Bone marrow smear.
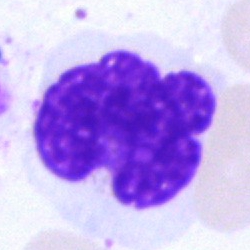 Cell type — artifact.